May-Grünwald-Giemsa/Pappenheim stain · bone marrow smear · single-cell crop:
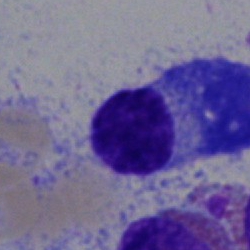
Impression — plasmacyte.